Bone marrow smear: 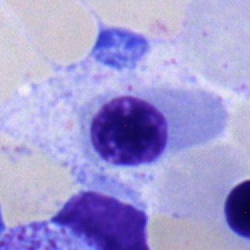

Cell type — erythroblast.